Romanowsky-stained; peripheral blood smear
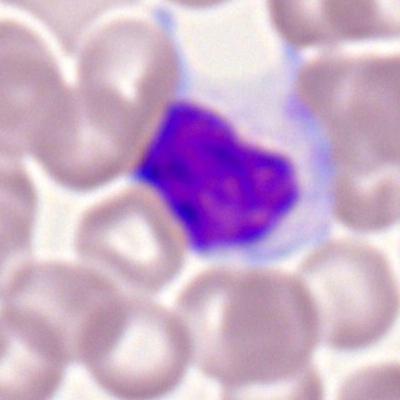 Q: What cell is this?
A: This is a lymphocyte.